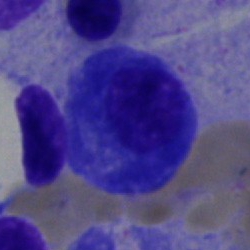

The cell is plasmacyte.